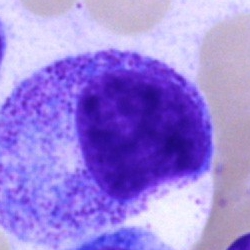 Showing a progranulocyte.